Peripheral blood smear — 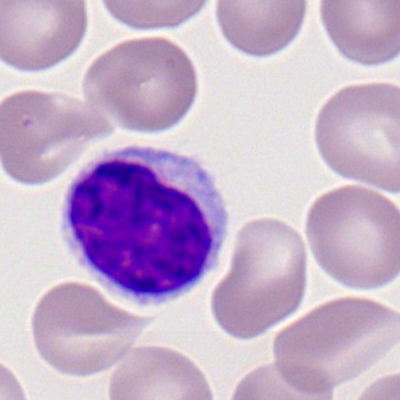

Classification: typical lymphocyte.